Bone marrow smear; single-cell crop:
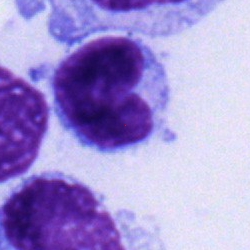
{"cell_type": "lymphocyte", "lineage": "lymphoid"}